Bone marrow aspirate smear: 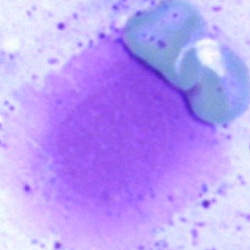
Q: What is shown here?
A: Artefact.